Bone marrow aspirate smear
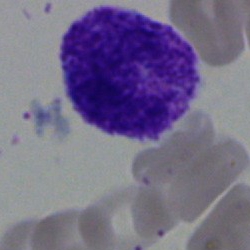{"cell_type": "band neutrophil", "lineage": "myeloid"}